Bone marrow aspirate smear.
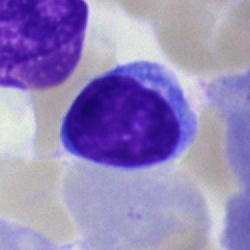

Specimen: bone marrow aspirate smear.
Cell type: lymphocyte.
Lineage: lymphoid.